Brightfield, 40× oil-immersion objective; 250 by 250 pixels; bone marrow smear
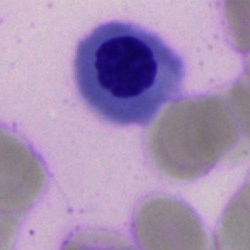Morphology consistent with a normoblast.